Peripheral blood smear.
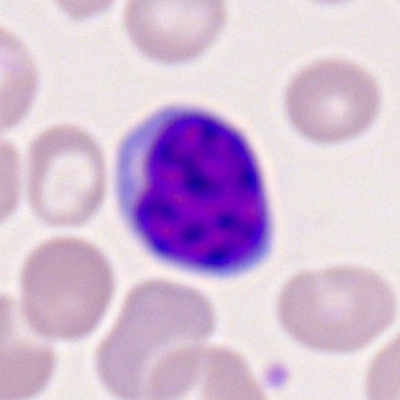 Q: What is shown here?
A: Typical lymphocyte.